Bone marrow smear · 250×250:
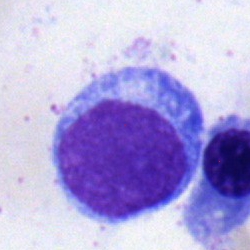 Morphology → lymphocyte.